Peripheral blood film: 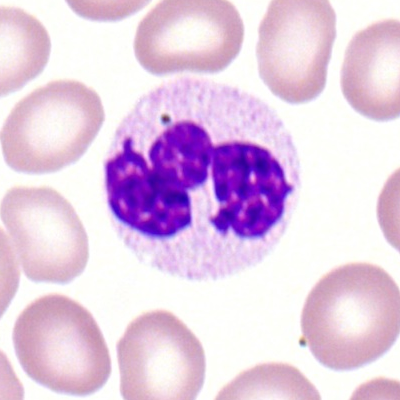
Q: What type of cell is this?
A: This is a neutrophil (segmented).